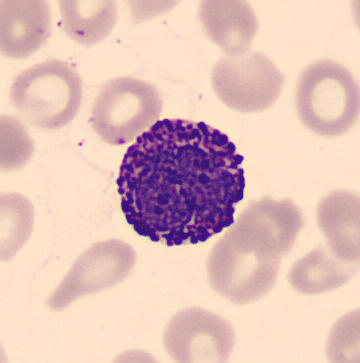 Morphology consistent with a basophil.

Image: Peripheral blood smear.